Single-cell crop · MGG-stained · bone marrow smear: 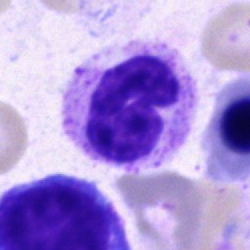

Morphology — neutrophil (segmented).